Bone marrow smear · May-Grünwald-Giemsa/Pappenheim stain.
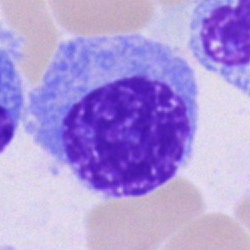The morphological class is plasmacyte.